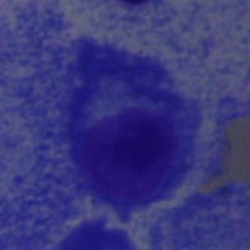

Impression → plasmacyte.